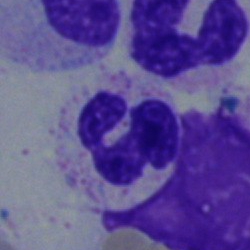
A polymorphonuclear neutrophil on a bone marrow smear.